Bone marrow smear.
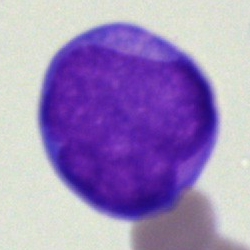 Q: What cell is this?
A: A blast cell.